Bone marrow aspirate smear — 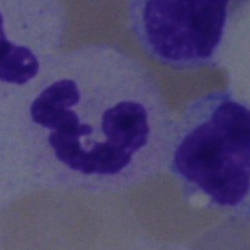

{"cell_type": "polymorphonuclear neutrophil", "lineage": "myeloid"}